Bone marrow aspirate smear — 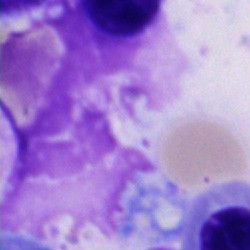Artifact.